Bone marrow smear: 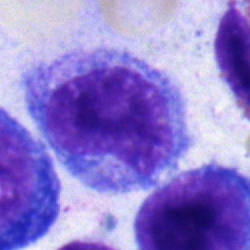
Morphological class = myelocyte.